Brightfield microscopy, 40× oil immersion. Field centered on one cell. Bone marrow aspirate smear.
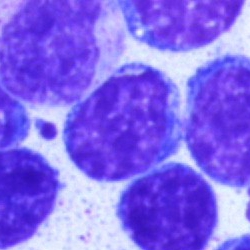
Specimen: bone marrow aspirate smear.
Morphological class: lymphocyte.
Lineage: lymphoid.